Bone marrow aspirate smear. Brightfield microscopy, 40× oil immersion. May-Grünwald-Giemsa/Pappenheim stain — 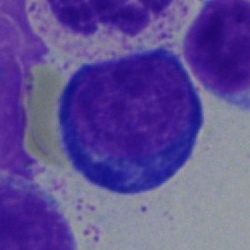
Specimen: bone marrow aspirate smear.
Morphological class: proerythroblast.